Image size 250×250; 40× objective, oil immersion; bone marrow smear:
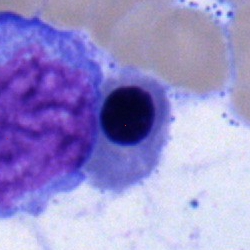The cell shown is a normoblast.